Bone marrow aspirate smear; 40× objective, oil immersion:
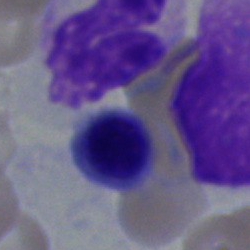 Morphology consistent with a nucleated red blood cell.